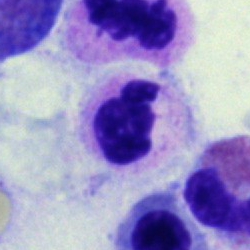
Morphological class — segmented neutrophil.